Brightfield microscopy, 40× oil immersion · bone marrow smear · 250×250 — 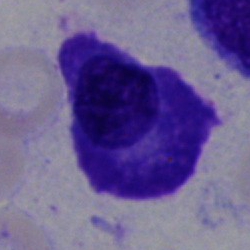Morphology consistent with a plasmacyte.